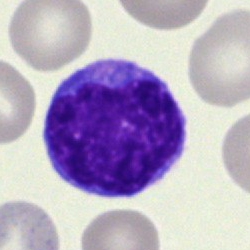

The classification is blast.